Bone marrow smear:
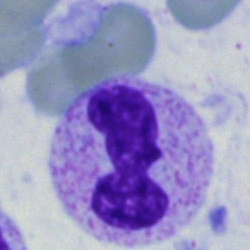

The cell shown is a polymorphonuclear neutrophil.